250×250 px · bone marrow aspirate smear:
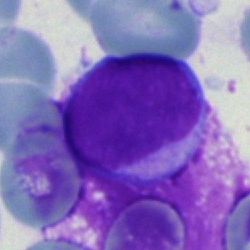
Cell at the center identified as a lymphocyte.